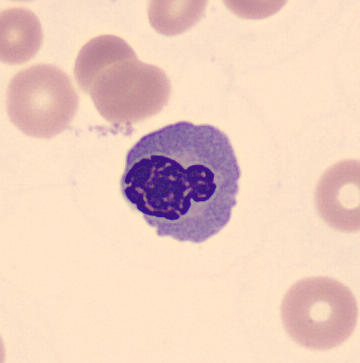

Identified as a normoblast. Acquisition: Peripheral blood film.